Bone marrow aspirate smear.
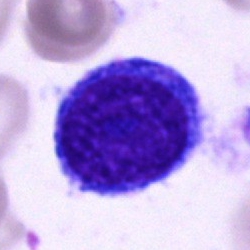
Morphology consistent with a blast.